Peripheral blood film; image size 400×400; Romanowsky-stained.
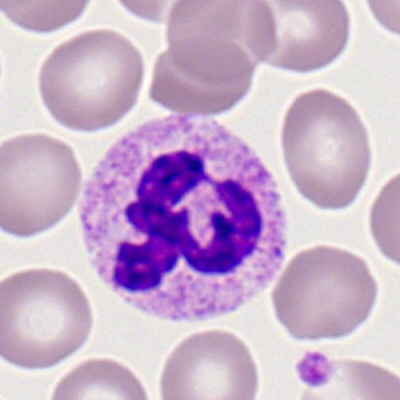This is a segmented neutrophil.